Bone marrow aspirate smear · brightfield, 40× oil-immersion objective · 250×250: 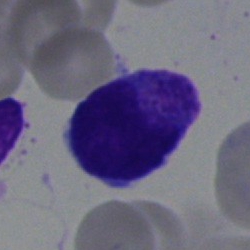

Q: What cell is this?
A: Blast.